Bone marrow aspirate smear:
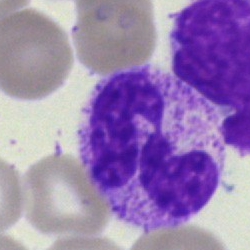Impression → segmented neutrophil.